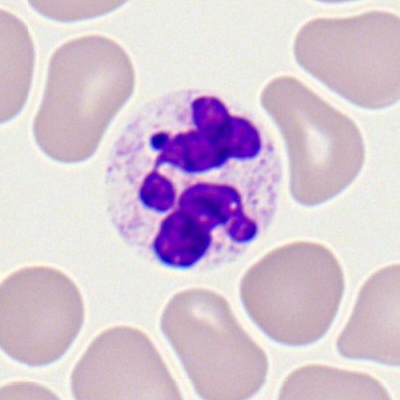

Q: What cell is this?
A: It is a neutrophil (segmented).